40× objective, oil immersion; bone marrow smear — 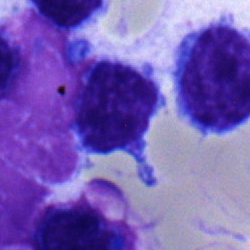Showing a lymphocyte.